Brightfield, 40× oil-immersion objective. Bone marrow smear.
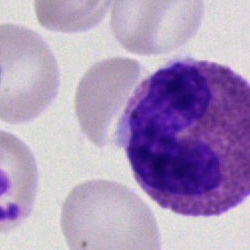
Cell: eosinophilic granulocyte.